Brightfield microscopy, 40× oil immersion. Bone marrow aspirate smear: 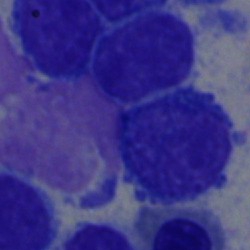

A lymphocyte.